Bone marrow aspirate smear: 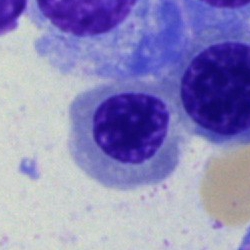 The cell shown is a normoblast.